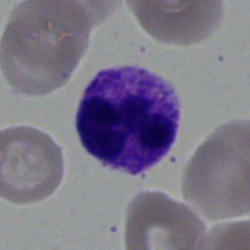
This is a segmented neutrophil.